Bone marrow smear
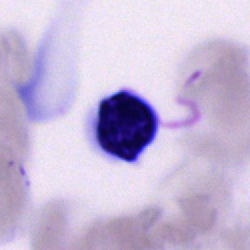 Specimen: bone marrow smear.
Cell type: artefact.